Bone marrow aspirate smear; image size 250×250: 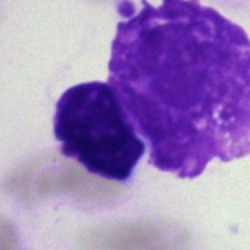 Cell at the center identified as an artefact.